Bone marrow smear; May-Grünwald-Giemsa/Pappenheim stain; image size 250×250.
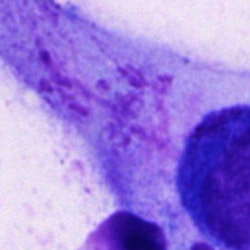

Cell: artifact.